Bone marrow aspirate smear:
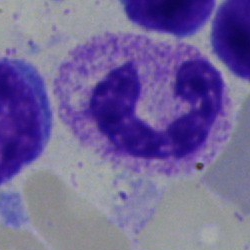

This is a neutrophil (segmented).